Peripheral blood film — 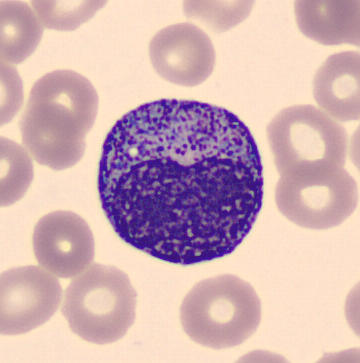

Cell = promyelocyte.